Bone marrow smear.
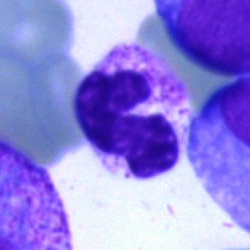 A segmented neutrophil.